Pappenheim-stained. Image size 250×250. Bone marrow aspirate smear.
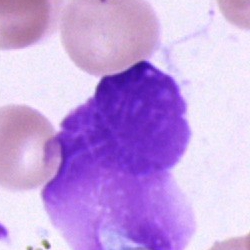 Impression — artefact.